Bone marrow smear
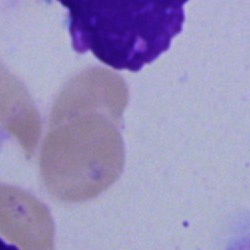 Classification = artifact.